Bone marrow smear: 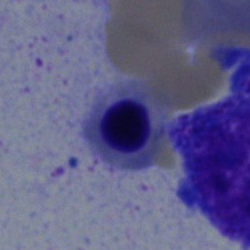
Classification: erythroblast.